Bone marrow aspirate smear
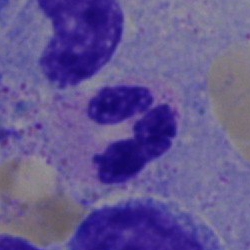
Classification = polymorphonuclear neutrophil.